Bone marrow aspirate smear: 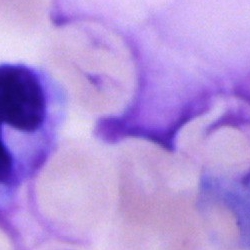
Classification = artifact.